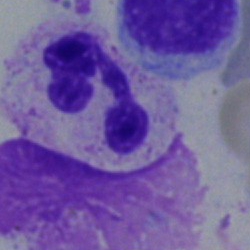

Q: Which cell type is shown here?
A: Neutrophil (segmented).